Bone marrow smear — 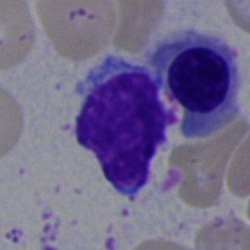This is a normoblast.